Bone marrow smear:
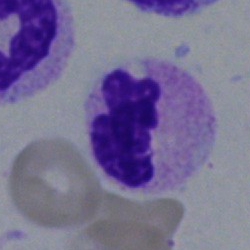

The classification is neutrophil (segmented).